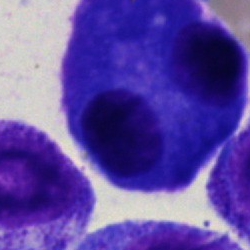Specimen: bone marrow smear.
Classification: plasmacyte.
Lineage: lymphoid.